Bone marrow smear.
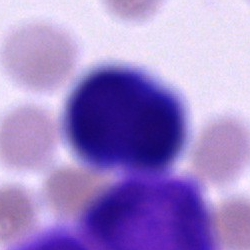
Cell type: artefact.